Pappenheim-stained. Bone marrow smear.
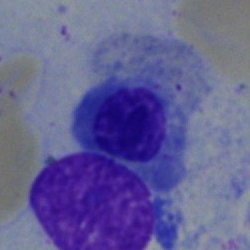
Specimen: bone marrow smear.
Cell: normoblast.